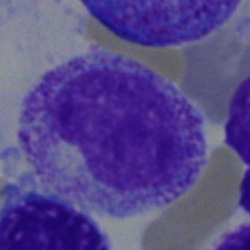
Cell type — myelocyte.